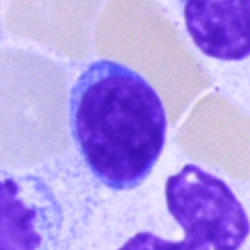
Cell type = lymphocyte.